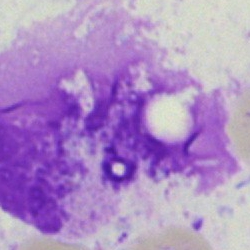
Morphology → artifact.